Bone marrow aspirate smear · 250×250 px · May-Grünwald-Giemsa/Pappenheim stain:
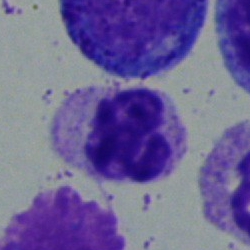
Classification = segmented neutrophil.